Bone marrow smear.
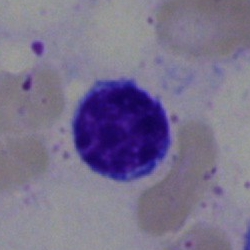

{"cell_type": "lymphocyte", "lineage": "lymphoid"}